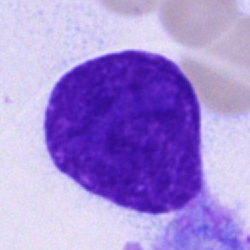

The classification is artefact.